Bone marrow smear: 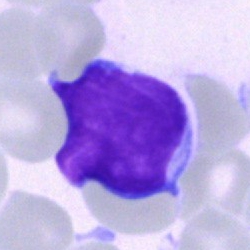

Specimen: bone marrow aspirate smear.
Morphological class: blast.